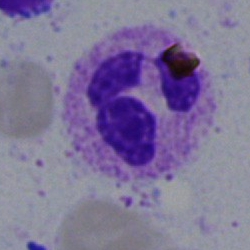 A polymorphonuclear neutrophil on a bone marrow smear.